Bone marrow aspirate smear. Cell of interest centered in the field:
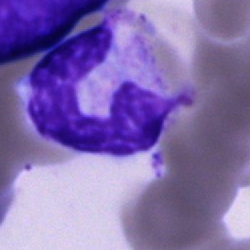 Impression → band-form neutrophil.